Bone marrow smear — 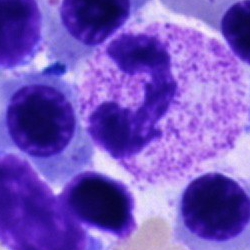

The cell type is polymorphonuclear neutrophil.